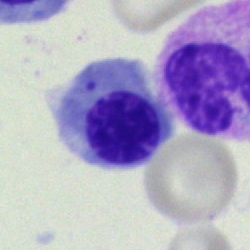
Q: What cell is this?
A: It is an erythroblast.